Peripheral blood film.
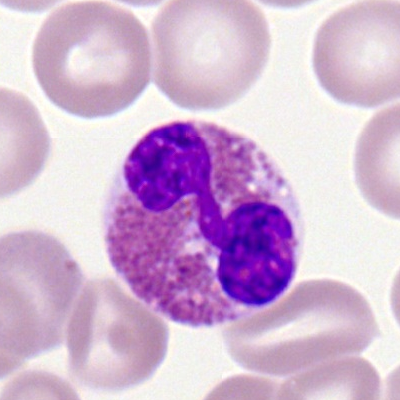Morphology — eosinophil.